Bone marrow smear
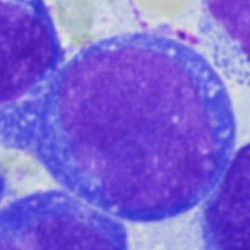Q: Which cell type is shown here?
A: Proerythroblast.